Brightfield microscopy, 40× oil immersion. Bone marrow aspirate smear
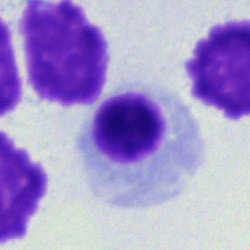

Cell type — nucleated red cell.